Bone marrow aspirate smear.
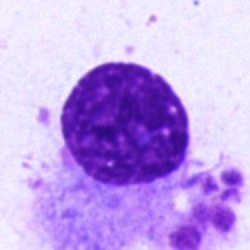 Morphology — artifact.